Bone marrow smear:
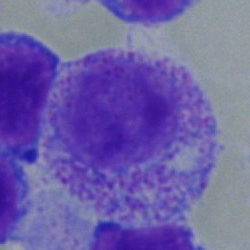
{"cell_type": "myelocyte", "lineage": "myeloid"}